Bone marrow aspirate smear — 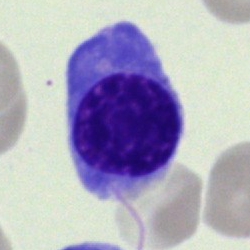

Specimen: bone marrow smear.
Morphological class: normoblast.